Bone marrow smear: 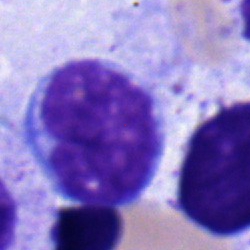Impression → monocyte.